Bone marrow aspirate smear:
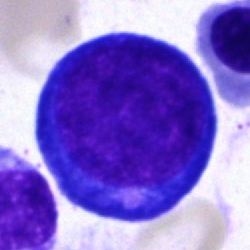

{"cell_type": "proerythroblast", "lineage": "erythroid"}